Peripheral blood smear; 400×400 px; cropped around one cell: 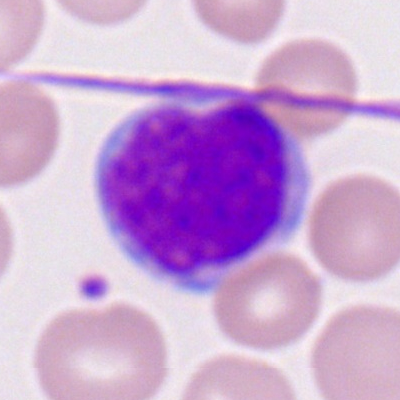Cell at the center identified as a myeloblast.